Bone marrow aspirate smear.
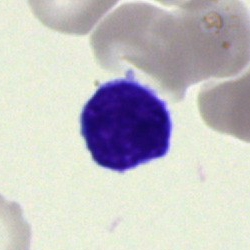The cell type is lymphocyte.